Bone marrow aspirate smear: 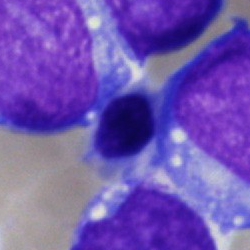 The cell is lymphocyte.